Bone marrow aspirate smear:
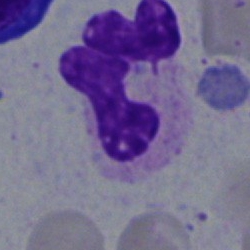 Cell = segmented neutrophil.